Bone marrow aspirate smear — 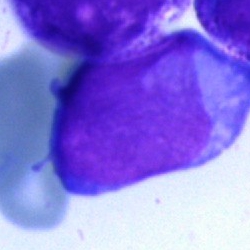Cell at the center identified as a blast.